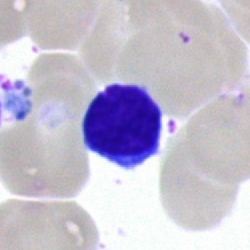
Specimen: bone marrow smear.
Cell type: lymphocyte.
Lineage: lymphoid.